Bone marrow aspirate smear — 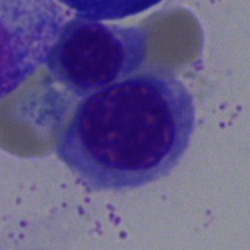Q: Identify the cell.
A: This is a nucleated red blood cell.